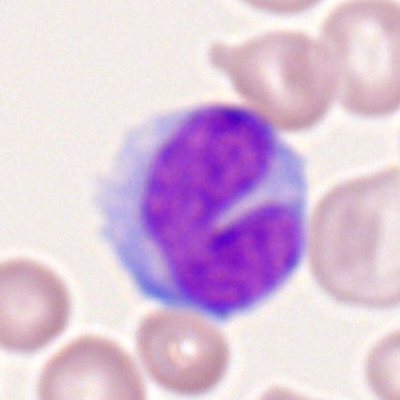

The cell is monocyte.